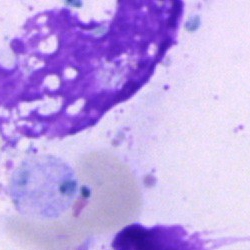
Cell = artifact.